Image size 250×250. Bone marrow aspirate smear. Field centered on one cell — 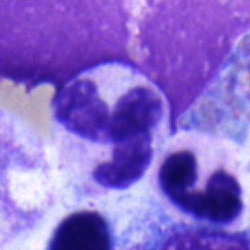
Q: What cell is this?
A: Polymorphonuclear neutrophil.